Bone marrow aspirate smear
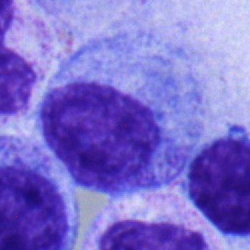
The classification is progranulocyte.